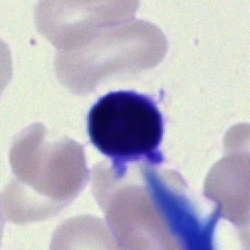 Q: Which cell type is shown here?
A: Lymphocyte.